Pappenheim-stained; bone marrow aspirate smear.
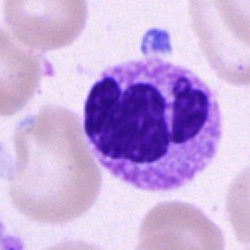
Cell: segmented neutrophil.